Bone marrow aspirate smear · May-Grünwald-Giemsa/Pappenheim stain:
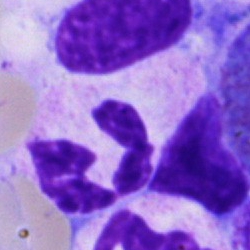

Showing a polymorphonuclear neutrophil.